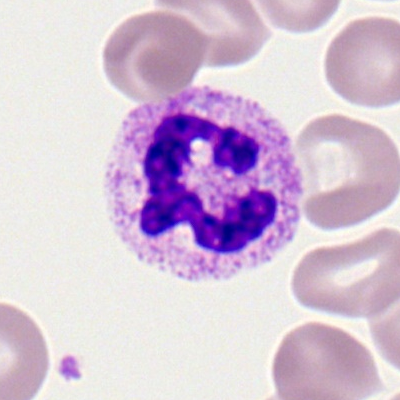Morphological class: polymorphonuclear neutrophil.